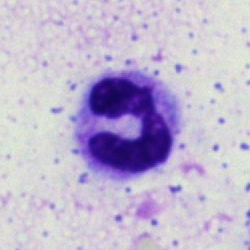
Single-cell crop from a bone marrow smear: neutrophil (segmented).